Peripheral blood smear · single-cell crop.
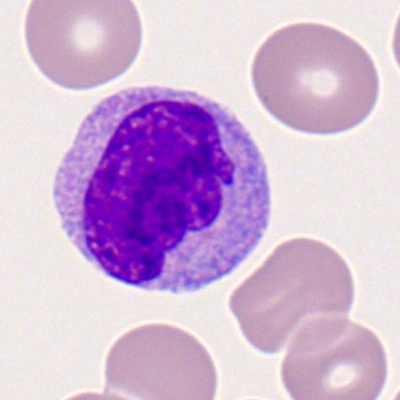

A monocyte.